Bone marrow smear — 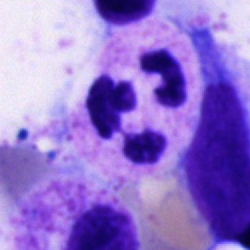

Cell: segmented neutrophil.